Bone marrow smear. May-Grünwald-Giemsa/Pappenheim stain:
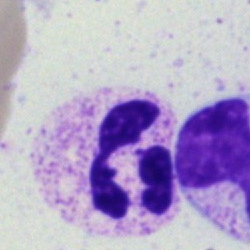Segmented neutrophil.